Bone marrow aspirate smear
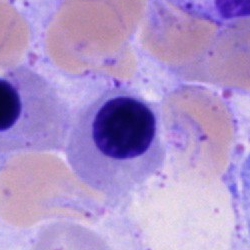

Q: Identify the cell.
A: This is a normoblast.